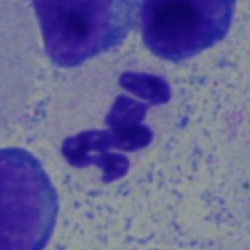Classification: segmented neutrophil.